Bone marrow aspirate smear. Brightfield, 40× oil-immersion objective
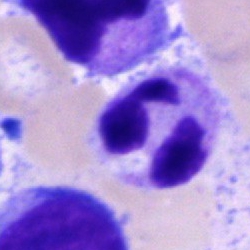
Showing a polymorphonuclear neutrophil.